May-Grünwald-Giemsa stain. Bone marrow smear.
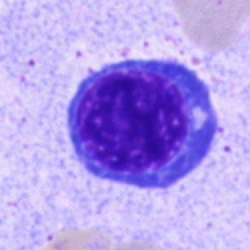Morphology → normoblast.